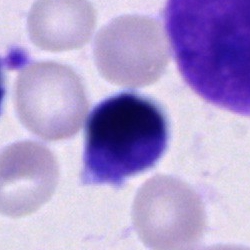
An unidentifiable cell on a bone marrow smear.